Bone marrow smear:
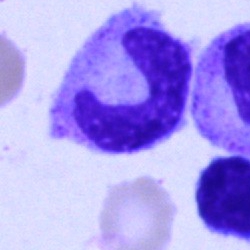

Classification — stab cell.